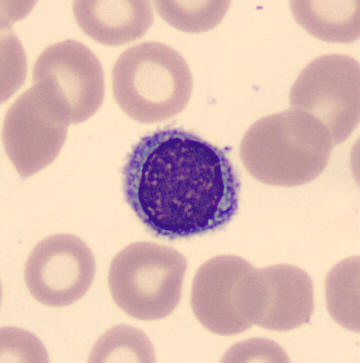Peripheral blood smear.

Q: Identify the cell.
A: This is a lymphocyte.